Image size 250×250 · bone marrow aspirate smear — 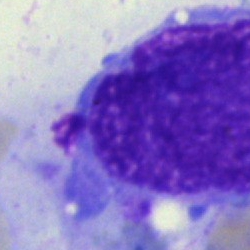Q: What is shown here?
A: This is an artefact.